Bone marrow aspirate smear. 250×250 px — 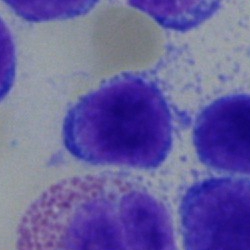Specimen: bone marrow aspirate smear.
Cell: lymphocyte.
Lineage: lymphoid.